Peripheral blood film; 100× oil immersion; Romanowsky-type stain:
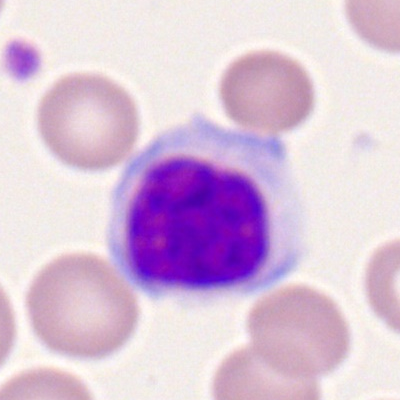Q: Which cell type is shown here?
A: It is a lymphocyte.